Bone marrow smear: 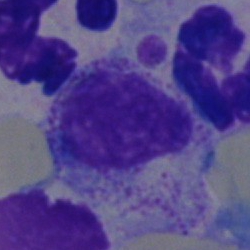
The cell shown is a myelocyte.